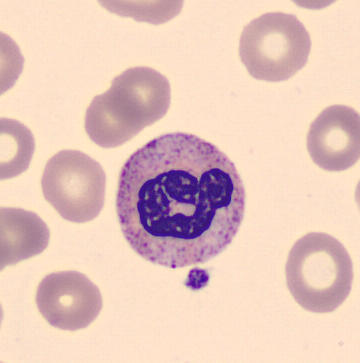Field centered on one cell · peripheral blood film.
Morphological class — band-form neutrophil.